Bone marrow smear. May-Grünwald-Giemsa/Pappenheim stain. 40× objective, oil immersion:
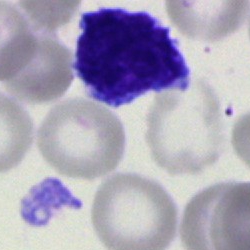
Cell type: blast cell.